40× objective, oil immersion; bone marrow aspirate smear; May-Grünwald-Giemsa stain: 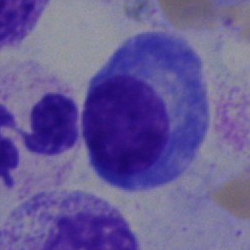Cell = plasma cell.